Bone marrow aspirate smear: 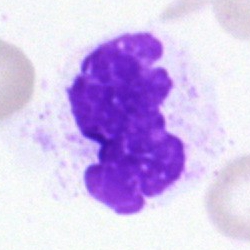 The classification is artefact.